Bone marrow smear
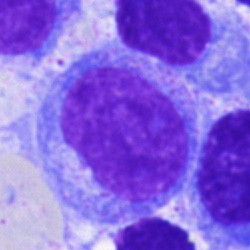

Classification: blast.